Bone marrow smear: 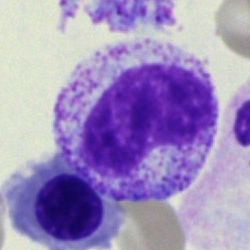 Q: What is the morphological classification of this cell?
A: It is a metamyelocyte.